Bone marrow smear · brightfield, 40× oil-immersion objective — 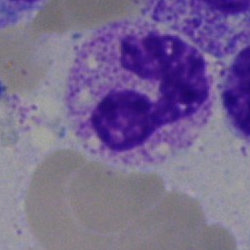
Impression → neutrophil (segmented).